Single-cell crop · peripheral blood smear.
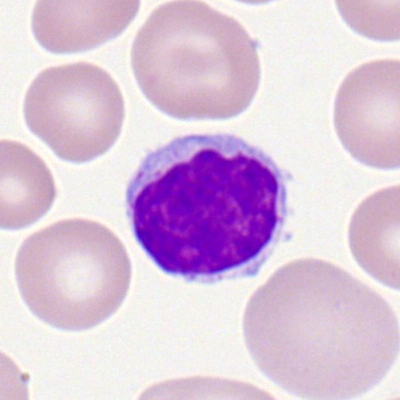
Typical lymphocyte.